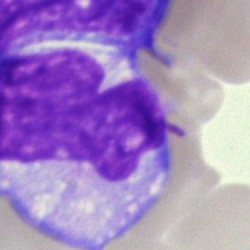Cell at the center identified as a monocyte.